Bone marrow aspirate smear · MGG-stained: 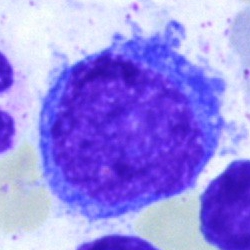
Specimen: bone marrow smear.
Morphological class: proerythroblast.